Single-cell crop. Bone marrow aspirate smear — 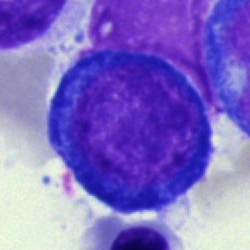

Specimen: bone marrow smear.
Classification: normoblast.